Bone marrow smear.
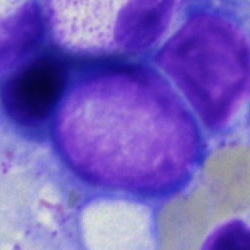Q: What is shown here?
A: This is a blast.